Bone marrow aspirate smear; image size 250×250:
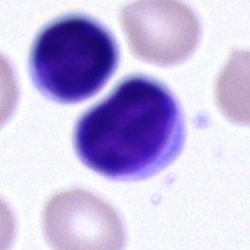Morphology — lymphocyte.